Bone marrow aspirate smear.
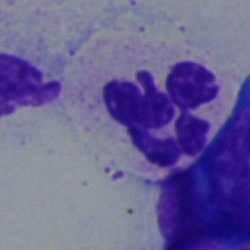

Q: What cell is this?
A: This is a polymorphonuclear neutrophil.